40× oil immersion; Pappenheim-stained; bone marrow smear: 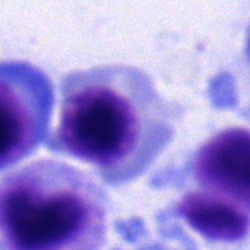 Q: Which cell type is shown here?
A: This is a nucleated red blood cell.